250×250; bone marrow smear — 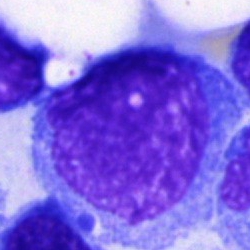This is a blast.